Bone marrow smear — 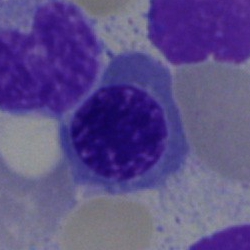

Q: What cell is this?
A: This is a normoblast.